40× oil immersion · bone marrow smear:
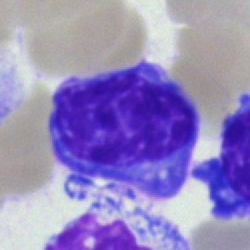
Plasma cell.